Cell of interest centered in the field; bone marrow aspirate smear; image size 250×250:
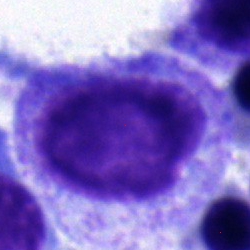
Morphology → myelocyte.